Bone marrow smear — 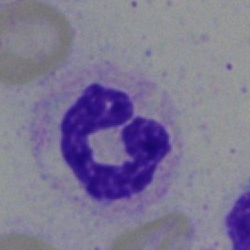

Specimen: bone marrow smear.
Cell: segmented neutrophil.
Lineage: myeloid.